May-Grünwald-Giemsa stain. Brightfield microscopy, 40× oil immersion. Bone marrow smear.
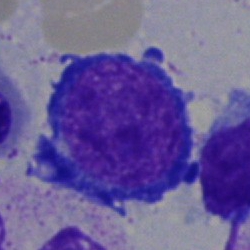Morphology — normoblast.